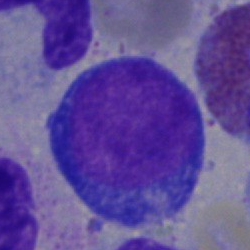
Specimen: bone marrow smear.
Cell: proerythroblast.
Lineage: erythroid.